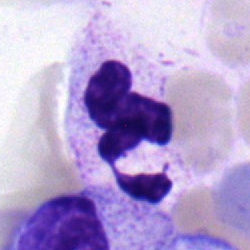
Cell = polymorphonuclear neutrophil.